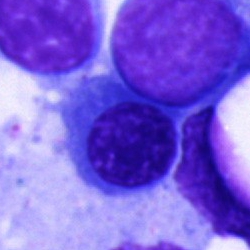
Q: Identify the cell.
A: This is an erythroblast.